Bone marrow smear — 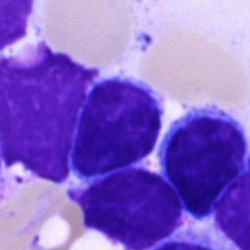
Cell at the center identified as a lymphocyte.